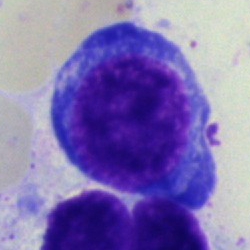
Bone marrow aspirate smear, cell at the center — pronormoblast.